Bone marrow smear
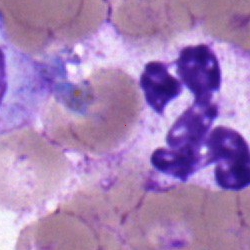
Specimen: bone marrow aspirate smear.
Cell: neutrophil (segmented).
Lineage: myeloid.